Bone marrow smear — 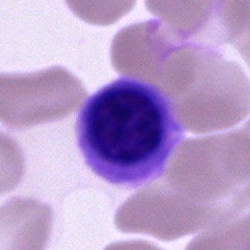
Erythroblast.